Bone marrow aspirate smear — 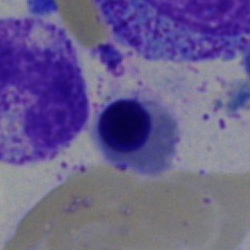Q: What is the morphological classification of this cell?
A: Erythroblast.